Bone marrow smear:
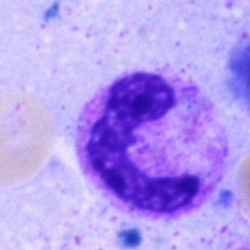

A segmented neutrophil.